Bone marrow smear:
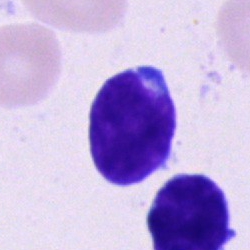 Showing a lymphocyte.